MGG-stained · bone marrow aspirate smear:
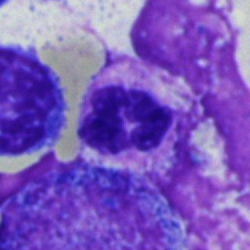 The cell shown is a neutrophil (segmented).